Peripheral blood film:
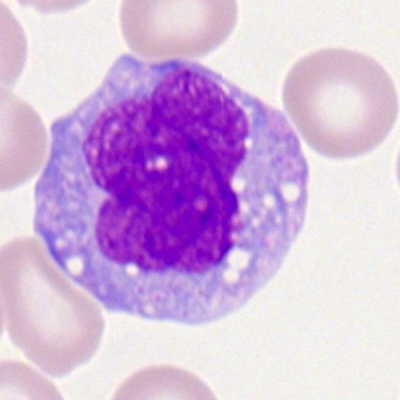
This is a monocyte.